Bone marrow aspirate smear: 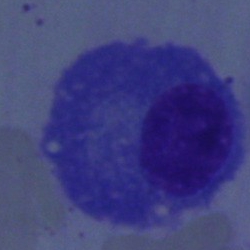
Plasma cell.